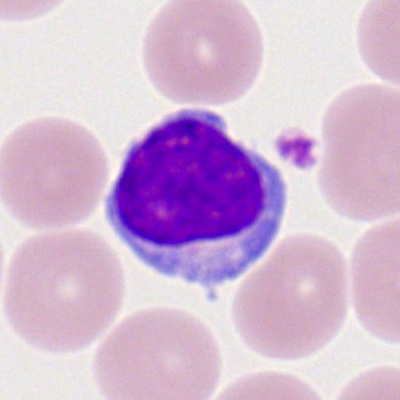

Classification = typical lymphocyte.